Bone marrow smear: 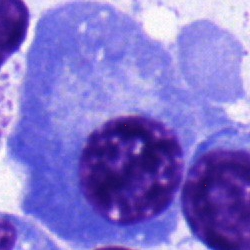 The cell type is plasma cell.